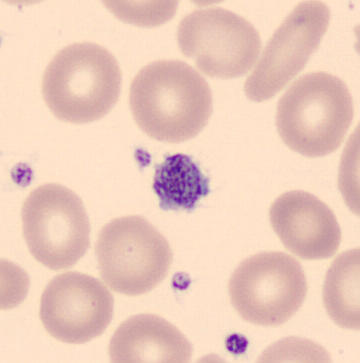 The classification is platelet (thrombocyte).
MGG stain · peripheral blood smear.